May-Grünwald-Giemsa/Pappenheim stain · bone marrow aspirate smear:
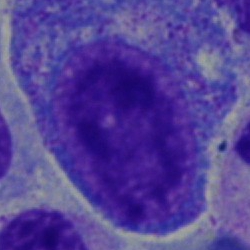

The cell is progranulocyte.